Bone marrow aspirate smear. Brightfield, 40× oil-immersion objective.
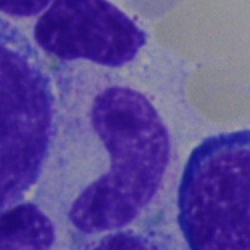
Specimen: bone marrow aspirate smear.
Cell type: band neutrophil.
Lineage: myeloid.